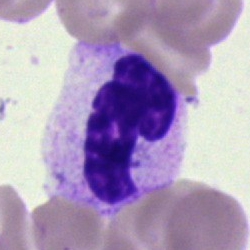A segmented neutrophil.